Bone marrow smear:
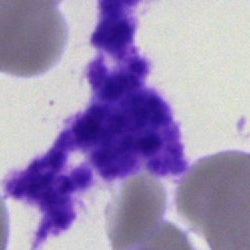 This is an artefact.